Bone marrow smear — 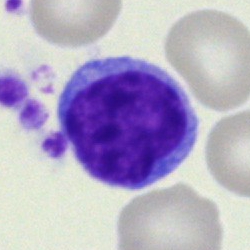Impression — lymphocyte.